250 by 250 pixels; bone marrow smear
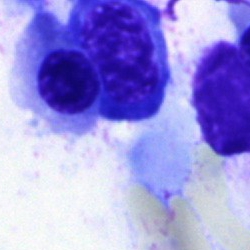 Nucleated red blood cell.